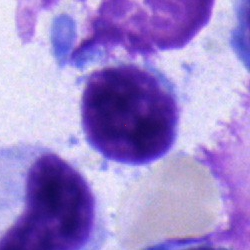 Specimen: bone marrow aspirate smear.
Cell: lymphocyte.
Lineage: lymphoid.